Bone marrow smear:
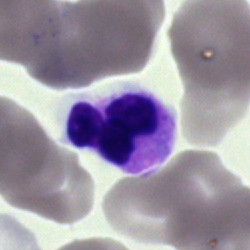

Q: What is shown here?
A: This is a segmented neutrophil.